Peripheral blood smear.
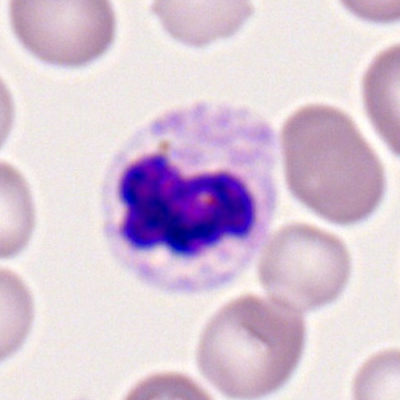

The classification is polymorphonuclear neutrophil.